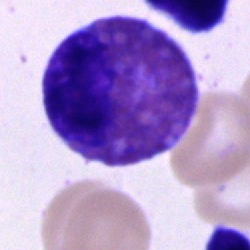Impression → eosinophilic granulocyte.